Bone marrow smear:
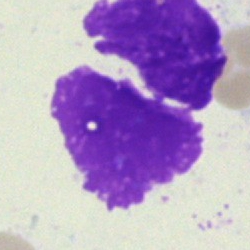

This is an artefact.